Bone marrow smear.
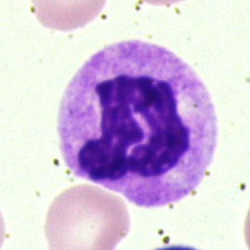
{"cell_type": "segmented neutrophil"}